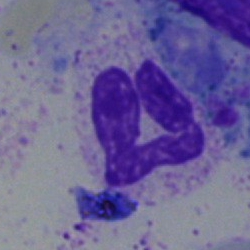A neutrophil (segmented) on a bone marrow smear.